Bone marrow smear — 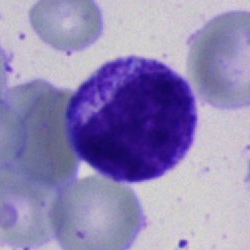
Morphology consistent with a metamyelocyte.